250×250 px · bone marrow smear — 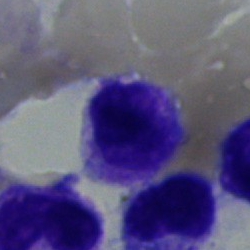Q: What type of cell is this?
A: A metamyelocyte.